Pappenheim-stained. Bone marrow smear: 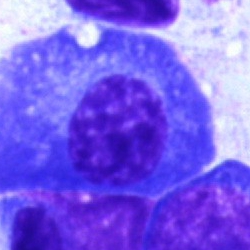

Q: What is the morphological classification of this cell?
A: A plasma cell.